Bone marrow smear — 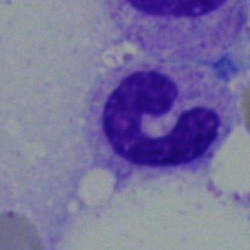 Q: What type of cell is this?
A: This is a band neutrophil.